Bone marrow smear — 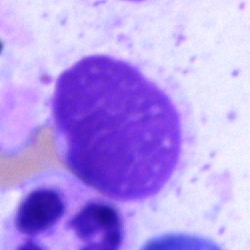Morphology consistent with an artifact.